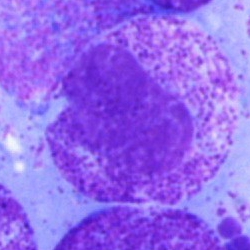Single-cell crop from a bone marrow smear: myelocyte.